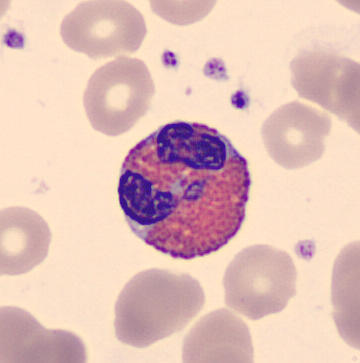Preparation: Imaged on a CellaVision DM96 analyser · peripheral blood film.

Morphology consistent with an eosinophil.